Bone marrow aspirate smear:
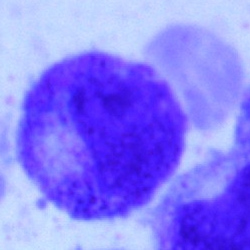

Impression — myelocyte.